Peripheral blood smear
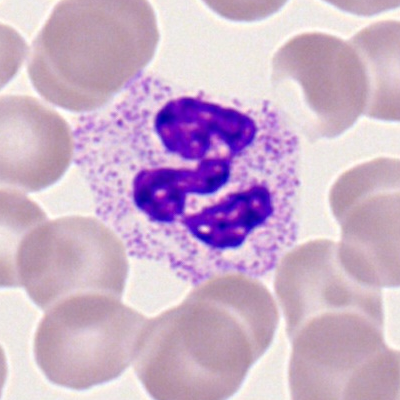
Cell at the center identified as a segmented neutrophil.